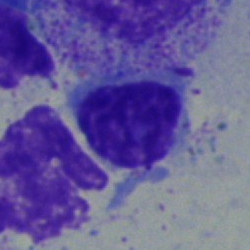Specimen: bone marrow aspirate smear.
Classification: lymphocyte.
Lineage: lymphoid.